Bone marrow aspirate smear — 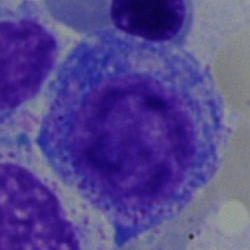A promyelocyte.